Bone marrow smear:
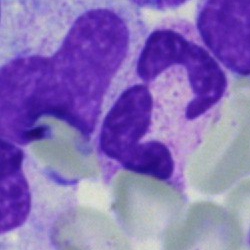Cell at the center identified as a neutrophil (segmented).